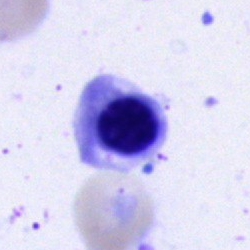
Classification: erythroblast.